Bone marrow smear; 250×250; brightfield microscopy, 40× oil immersion
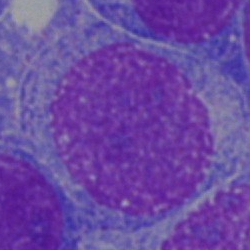

Q: Identify the cell.
A: This is a blast cell.